Bone marrow aspirate smear.
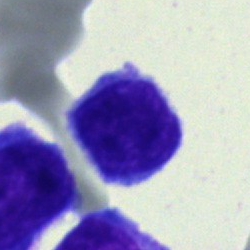Q: What is shown here?
A: Lymphocyte.